Peripheral blood film; 400 by 400 pixels — 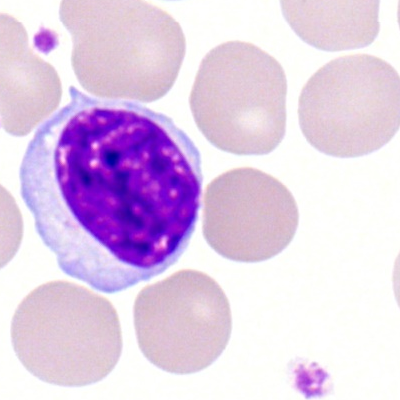Cell type = lymphocyte.